Peripheral blood film
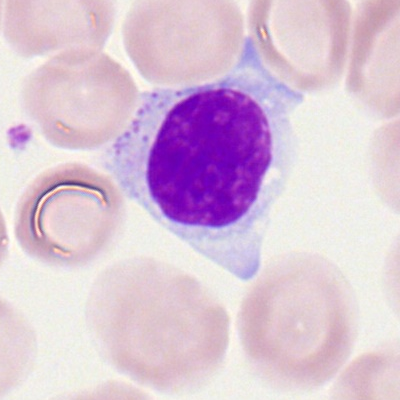 Morphology consistent with a typical lymphocyte.